250 by 250 pixels. Bone marrow smear:
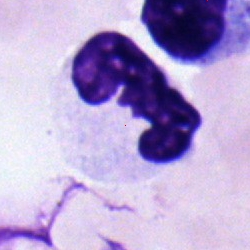

Morphology consistent with a polymorphonuclear neutrophil.